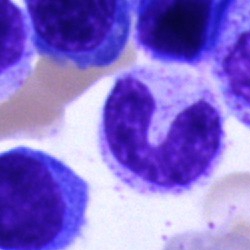
Morphological class: band-form neutrophil.